250×250. Bone marrow smear:
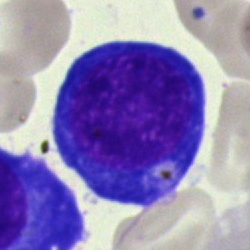 Showing a nucleated red blood cell.